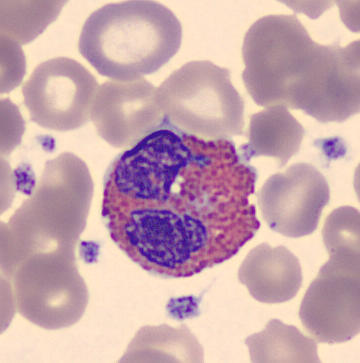The cell is eosinophil. Image: Peripheral blood smear.